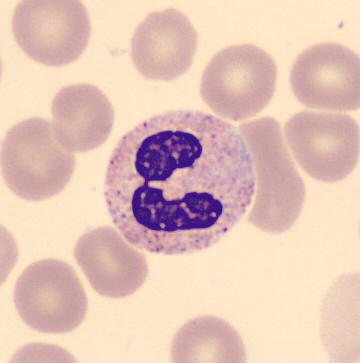

Specimen: peripheral blood smear.
Classification: polymorphonuclear neutrophil.
Lineage: myeloid.